Single-cell crop · 250 by 250 pixels · bone marrow smear — 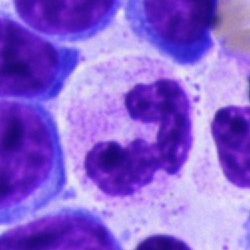 Morphology consistent with a segmented neutrophil.